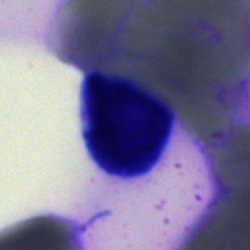An artifact on a bone marrow smear.